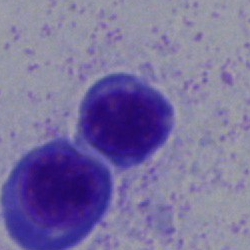
{"cell_type": "nucleated red cell"}